Bone marrow smear — 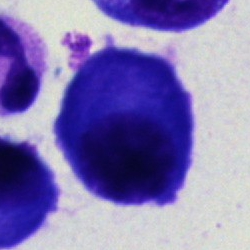 {"cell_type": "plasma cell", "lineage": "lymphoid"}